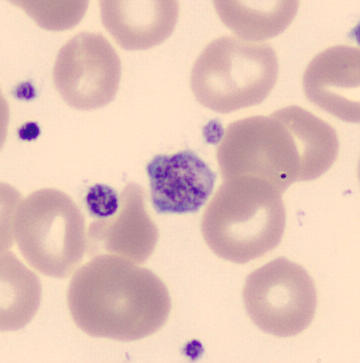

Peripheral blood film.
Classification — platelet (thrombocyte).